250 by 250 pixels; bone marrow aspirate smear: 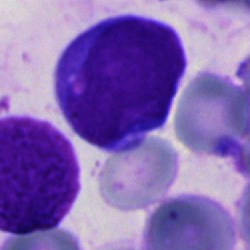

Cell type — blast.